Image size 250×250. Bone marrow aspirate smear: 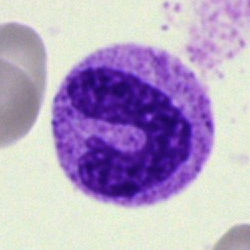

The cell shown is a polymorphonuclear neutrophil.